May-Grünwald-Giemsa/Pappenheim stain; bone marrow smear; field centered on one cell: 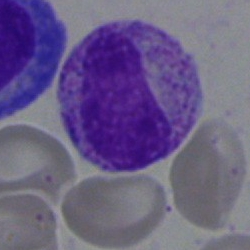The cell shown is a metamyelocyte.